MGG-stained; bone marrow aspirate smear
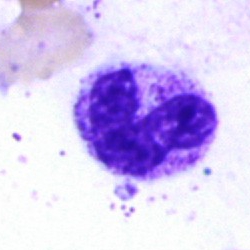 Q: What cell is this?
A: This is a stab cell.